Bone marrow aspirate smear · field centered on one cell:
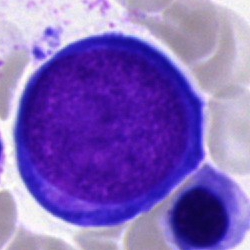

Specimen: bone marrow smear.
Cell type: pronormoblast.
Lineage: erythroid.